Romanowsky-type stain · peripheral blood smear · 400 by 400 pixels
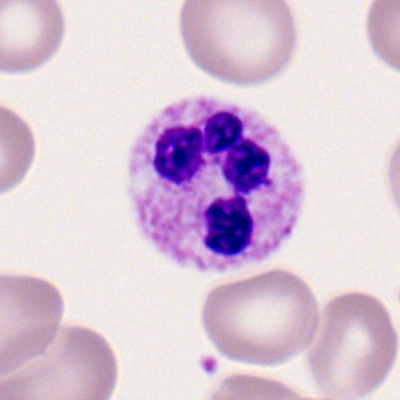
The cell is polymorphonuclear neutrophil.